Field centered on one cell. Bone marrow aspirate smear.
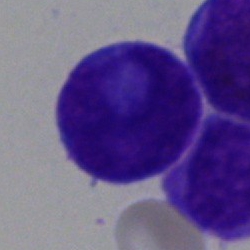Specimen: bone marrow smear.
Classification: blast.